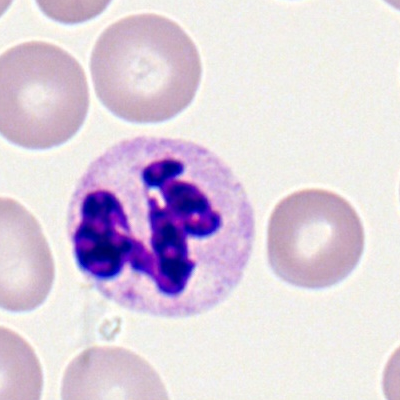

The morphological class is neutrophil (segmented).